Bone marrow smear · 250×250 px:
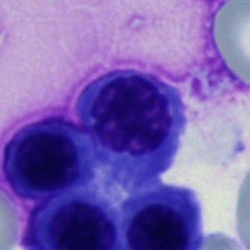 Q: What cell is this?
A: Nucleated red cell.